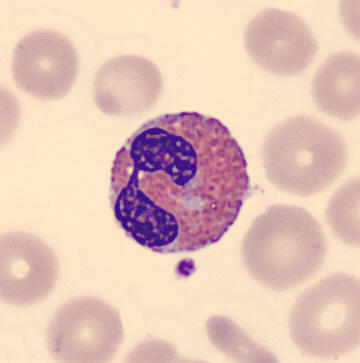Preparation: Cell of interest centered in the field; peripheral blood smear; image size 360×363.

{"cell_type": "eosinophil", "lineage": "myeloid"}